Bone marrow smear; May-Grünwald-Giemsa stain: 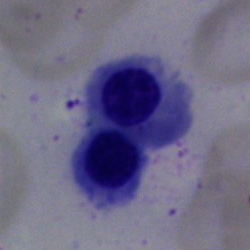
Specimen: bone marrow aspirate smear.
Classification: erythroblast.